Bone marrow aspirate smear: 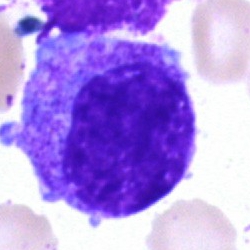
Q: What cell is this?
A: A myelocyte.